Bone marrow aspirate smear
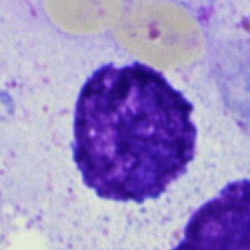
The cell type is artefact.